Bone marrow smear. Brightfield microscopy, 40× oil immersion — 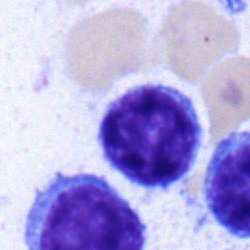

The cell shown is a lymphocyte.